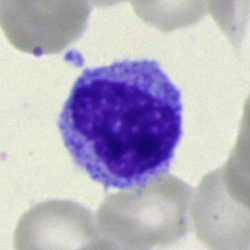The morphological class is unidentifiable cell.